250 by 250 pixels; bone marrow aspirate smear:
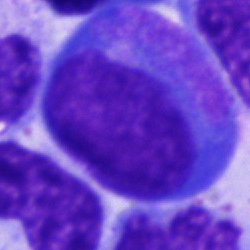
Q: What type of cell is this?
A: This is a blast cell.